250 by 250 pixels. Bone marrow smear:
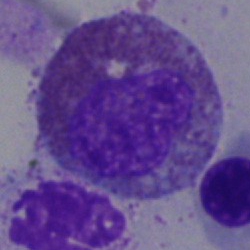

Classification = eosinophil.